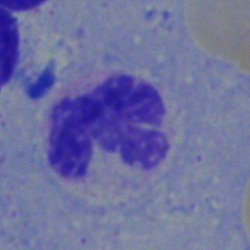 Cell — segmented neutrophil.